250×250. Bone marrow smear.
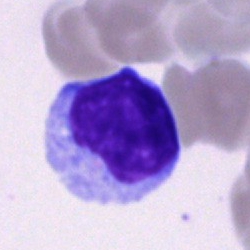Morphology consistent with an unidentifiable cell.